Bone marrow smear — 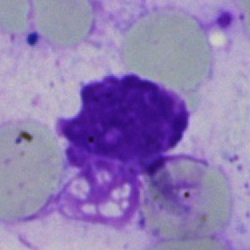

Classification — artefact.